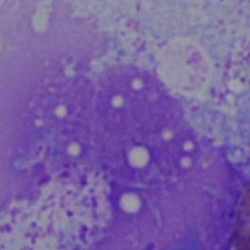 Classification = artifact.